Bone marrow smear
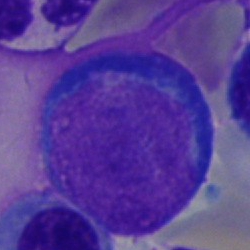
Cell type = proerythroblast.